Bone marrow aspirate smear; cropped around one cell:
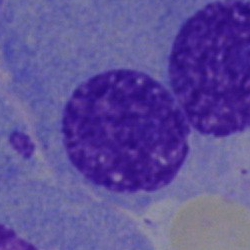
Specimen: bone marrow aspirate smear.
Cell: plasmacyte.